Bone marrow smear.
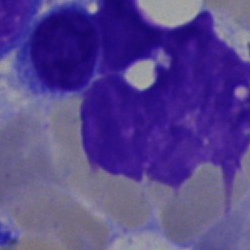Morphology — artefact.